Single-cell crop. 250×250. Bone marrow aspirate smear:
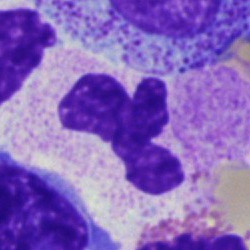
Specimen: bone marrow aspirate smear.
Cell: neutrophil (segmented).